Bone marrow aspirate smear.
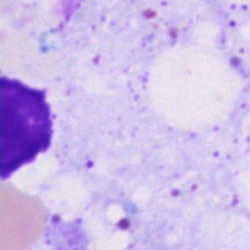
Impression — artifact.